Bone marrow smear. Pappenheim-stained — 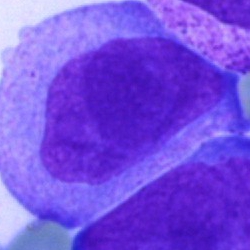 Blast cell.